Peripheral blood smear: 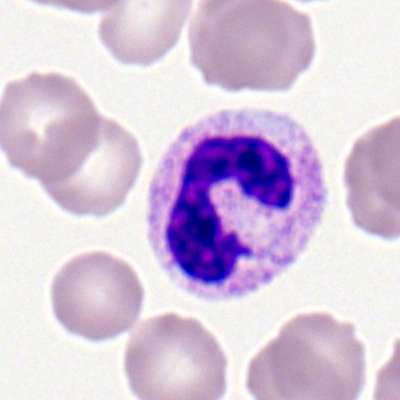

Q: Which cell type is shown here?
A: Neutrophil (segmented).